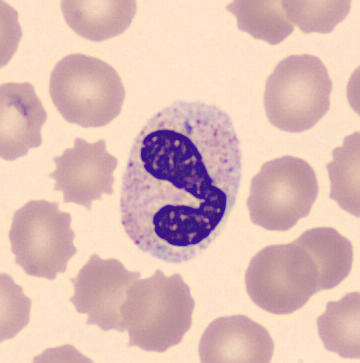

Q: What is the morphological classification of this cell?
A: A polymorphonuclear neutrophil.